Bone marrow aspirate smear; Pappenheim-stained:
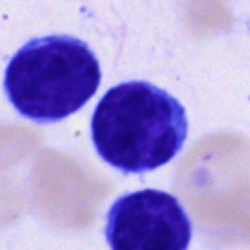
Specimen: bone marrow smear.
Morphological class: lymphocyte.
Lineage: lymphoid.